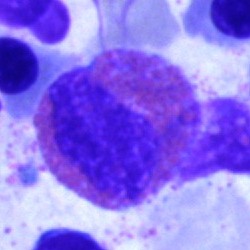 Impression — eosinophil.